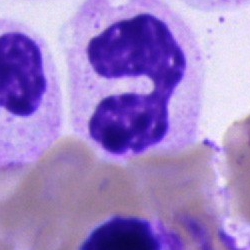Morphological class: segmented neutrophil.